Bone marrow aspirate smear.
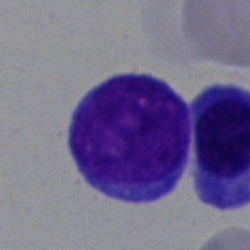Cell at the center identified as a blast.